250 by 250 pixels; bone marrow aspirate smear:
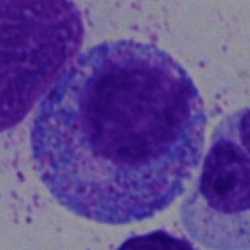 A promyelocyte.